Bone marrow aspirate smear — 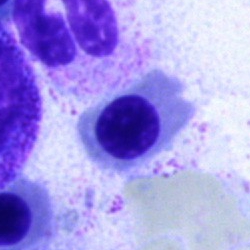 Q: What type of cell is this?
A: Nucleated red blood cell.